Bone marrow aspirate smear.
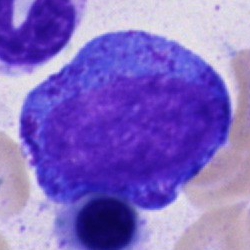 Classification = promyelocyte.